Bone marrow smear; brightfield microscopy, 40× oil immersion; image size 250×250:
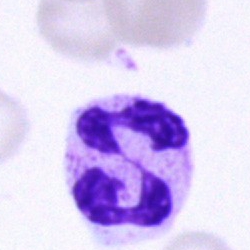
Polymorphonuclear neutrophil.